Bone marrow smear:
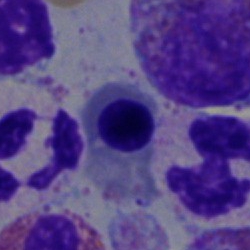

Nucleated red cell.